Bone marrow smear.
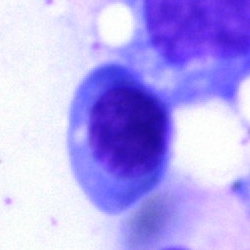 The cell shown is a normoblast.